Bone marrow aspirate smear: 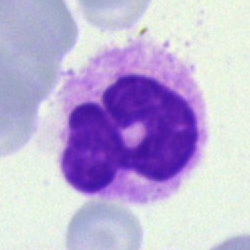
Q: Identify the cell.
A: Neutrophil (segmented).